Bone marrow smear — 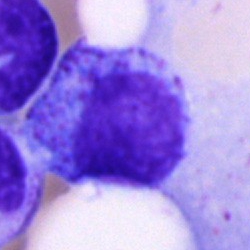

This is a promyelocyte.